Bone marrow aspirate smear:
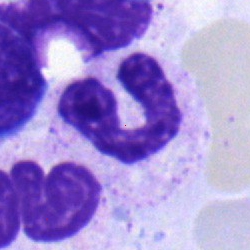Q: What is shown here?
A: It is a neutrophil (band).